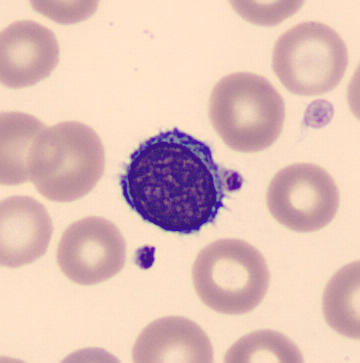
Preparation: Peripheral blood smear · CellaVision DM96.

The classification is lymphocyte.